Bone marrow smear:
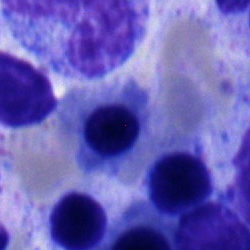 Impression → normoblast.